Bone marrow aspirate smear: 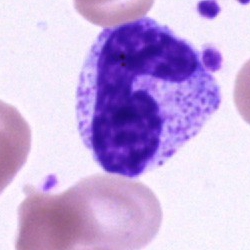 Cell: band-form neutrophil.